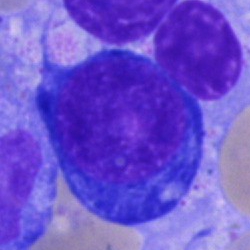
Cell type — proerythroblast.